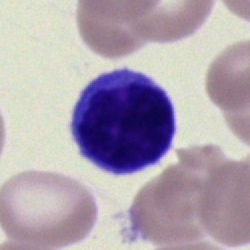 Lymphocyte.